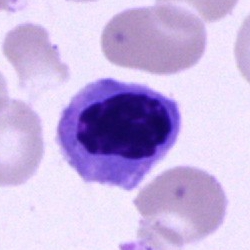

Classification = nucleated red cell.